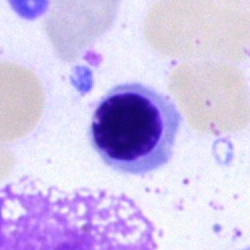Bone marrow aspirate smear, cell at the center — normoblast.